Peripheral blood smear · 400×400 px
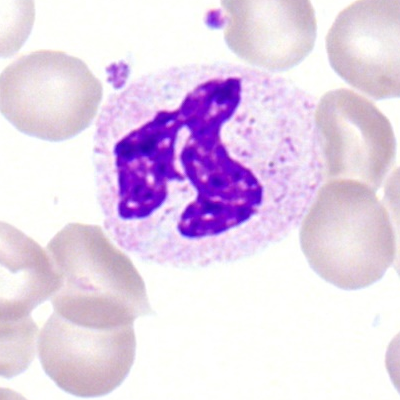

Morphological class: polymorphonuclear neutrophil.